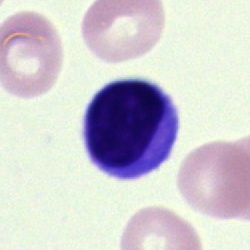 Lymphocyte.